Bone marrow smear: 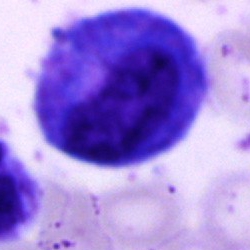 {"cell_type": "progranulocyte", "lineage": "myeloid"}